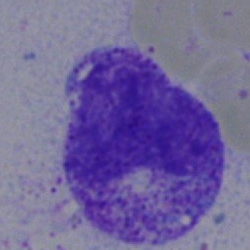
Specimen: bone marrow smear.
Morphological class: metamyelocyte.
Lineage: myeloid.